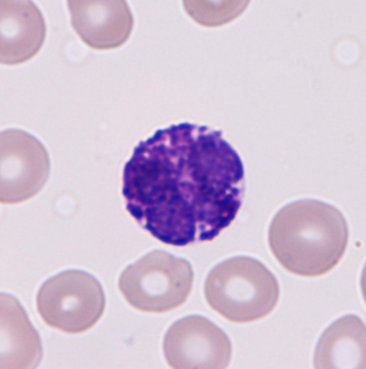 Preparation: MGG-stained. Specimen: peripheral blood film.
Cell type: basophilic granulocyte.